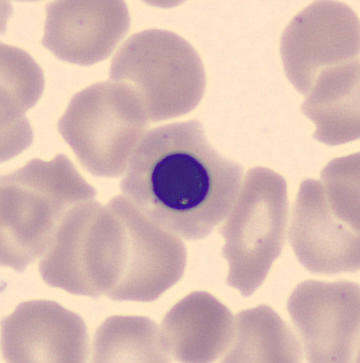

Specimen: peripheral blood smear.
Cell: normoblast.